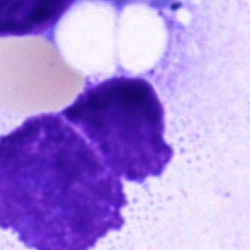 Morphology consistent with an artefact.